Bone marrow aspirate smear
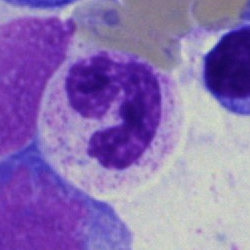

Morphology → neutrophil (segmented).